Brightfield microscopy, 40× oil immersion; bone marrow smear; cell of interest centered in the field: 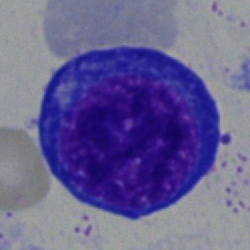This is a proerythroblast.